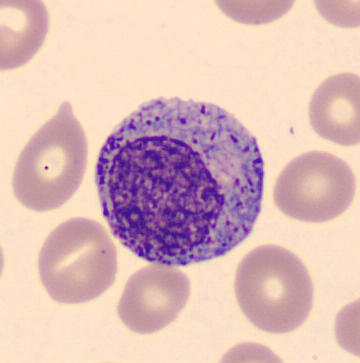 Preparation: Peripheral blood smear.

Cell = promyelocyte.